Bone marrow smear:
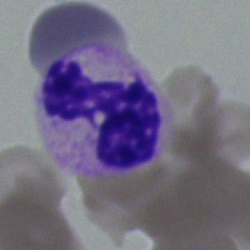Classification = neutrophil (segmented).